250 by 250 pixels. Bone marrow smear. Pappenheim-stained: 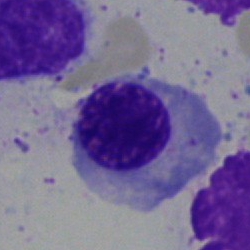Q: What is the morphological classification of this cell?
A: Normoblast.